Bone marrow aspirate smear
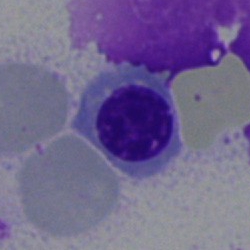 Classification — erythroblast.